Single-cell crop; bone marrow aspirate smear
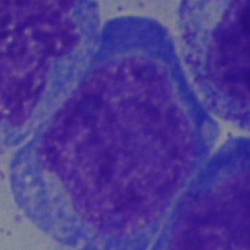
Impression → blast cell.